Bone marrow aspirate smear; 250×250; MGG-stained: 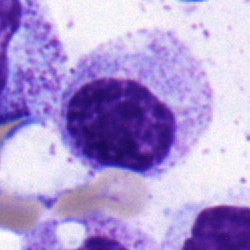 Myelocyte.